Bone marrow aspirate smear · MGG-stained · image size 250×250:
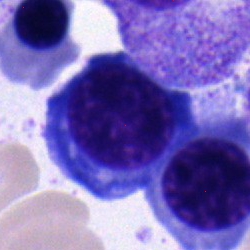
Nucleated red blood cell.